Bone marrow aspirate smear.
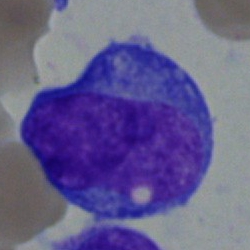

Cell type = blast cell.